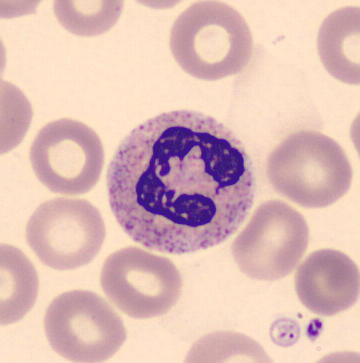
Morphological class: segmented neutrophil.

Peripheral blood film. 360 by 363 pixels.